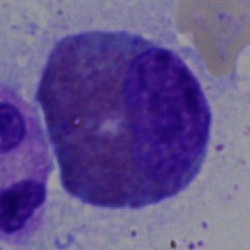 An eosinophilic granulocyte on a bone marrow smear.